Bone marrow smear; 250 by 250 pixels; May-Grünwald-Giemsa stain — 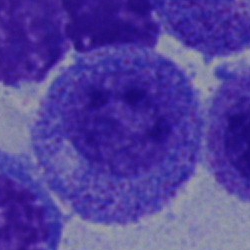 Classification — progranulocyte.